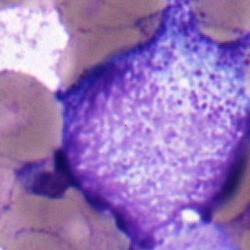
Cell at the center identified as a promyelocyte.